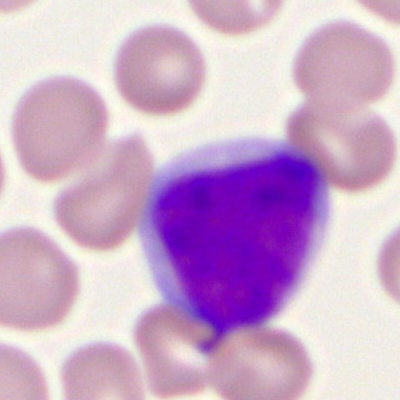

A myeloblast.